Pappenheim-stained · bone marrow aspirate smear · 250×250 px
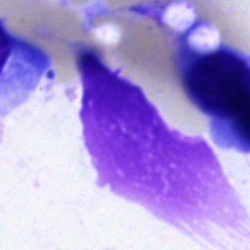

Cell — artefact.